Bone marrow aspirate smear
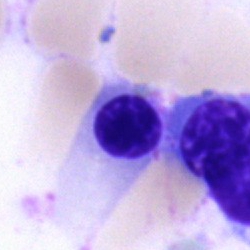

Classification — nucleated red cell.